Bone marrow smear · 250 by 250 pixels · May-Grünwald-Giemsa stain.
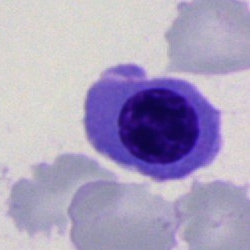
Showing an erythroblast.